250 by 250 pixels · bone marrow smear · field centered on one cell.
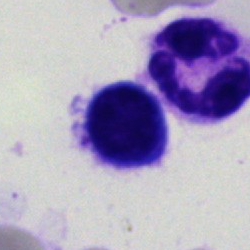Cell = segmented neutrophil.